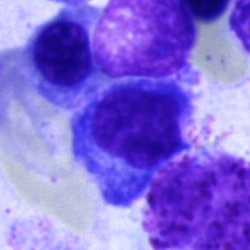Bone marrow aspirate smear, cell at the center — plasma cell.